Bone marrow aspirate smear: 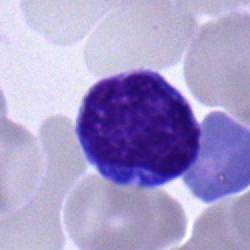Specimen: bone marrow smear.
Morphological class: lymphocyte.
Lineage: lymphoid.